Cropped around one cell · bone marrow aspirate smear · Pappenheim-stained — 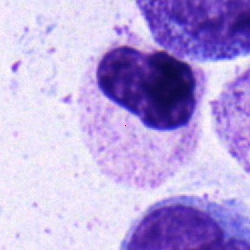Q: What type of cell is this?
A: A metamyelocyte.